Field centered on one cell · 40× oil immersion · bone marrow smear:
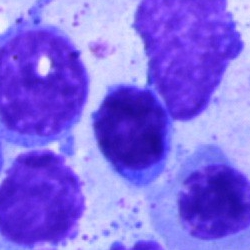Specimen: bone marrow smear.
Classification: lymphocyte.
Lineage: lymphoid.